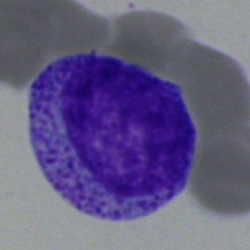
Morphological class = progranulocyte.